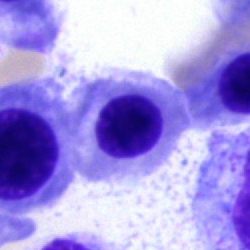

Classification: nucleated red blood cell.